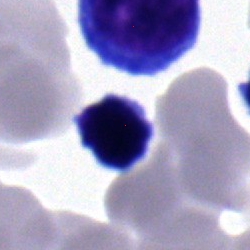
Bone marrow smear showing a lymphocyte.